Cell of interest centered in the field; May-Grünwald-Giemsa stain; bone marrow aspirate smear: 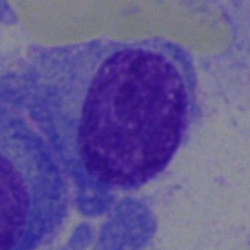 Morphology consistent with a plasmacyte.